Bone marrow smear — 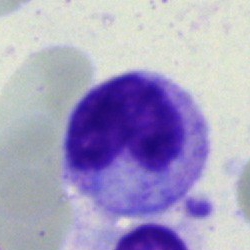 Morphological class — band-form neutrophil.